Bone marrow aspirate smear — 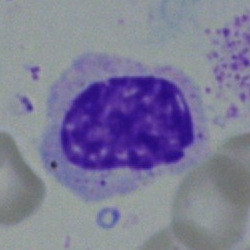{"cell_type": "myelocyte"}